Bone marrow aspirate smear.
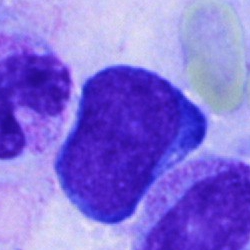 Cell — blast.